Cropped around one cell · bone marrow smear · 250×250
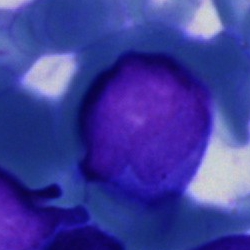Showing a blast.